Brightfield, 40× oil-immersion objective; image size 250×250; bone marrow aspirate smear — 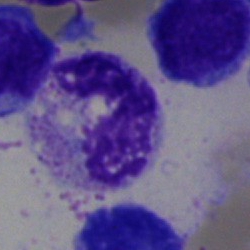

Cell = segmented neutrophil.